Bone marrow smear. Cropped around one cell
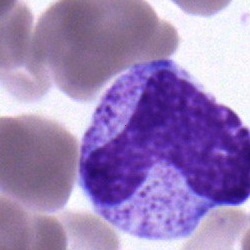Q: What is the morphological classification of this cell?
A: This is a band neutrophil.